Bone marrow smear · 40× objective, oil immersion · 250×250: 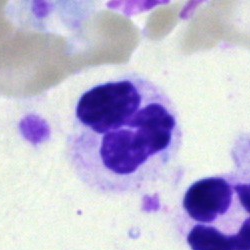

The cell shown is a polymorphonuclear neutrophil.